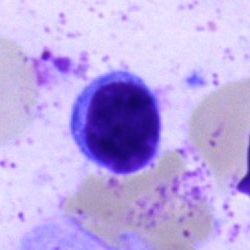 Cell — lymphocyte.